Bone marrow smear.
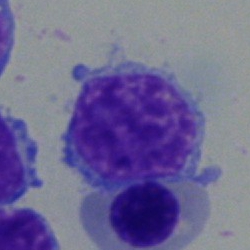

The cell shown is a lymphocyte.